Peripheral blood film: 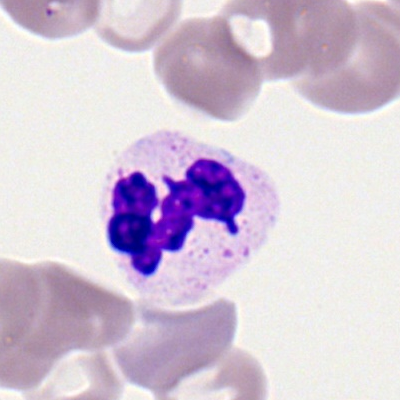Specimen: peripheral blood film.
Cell: polymorphonuclear neutrophil.
Lineage: myeloid.